May-Grünwald-Giemsa/Pappenheim stain · bone marrow smear:
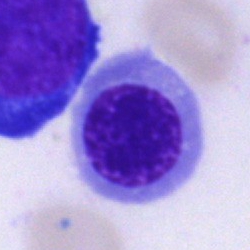

Q: Identify the cell.
A: Erythroblast.